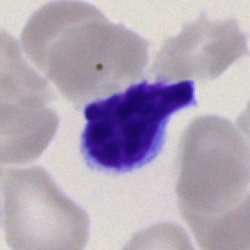

Cell type = lymphocyte.